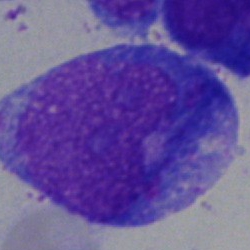
Impression — progranulocyte.